Cell of interest centered in the field. 250×250 px. Bone marrow smear.
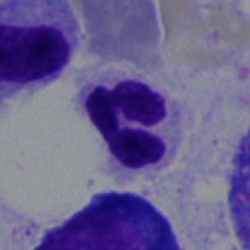
Impression — neutrophil (segmented).